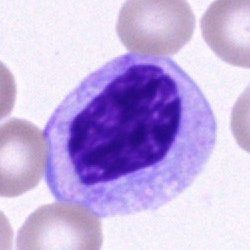Classification: myelocyte.